Bone marrow aspirate smear: 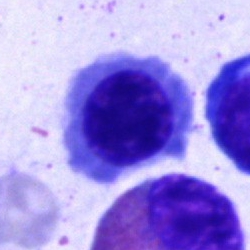Q: What is the morphological classification of this cell?
A: Nucleated red cell.